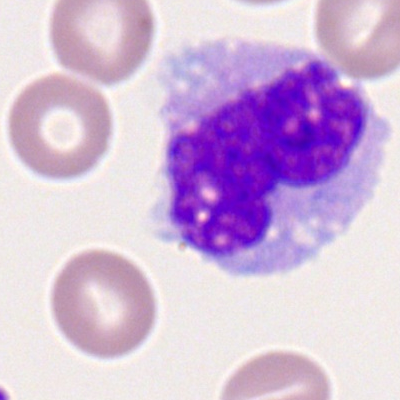The cell shown is a monocyte.